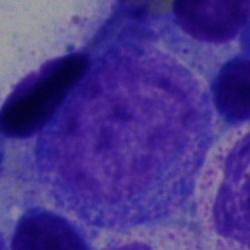

Classification: promyelocyte.